Bone marrow smear
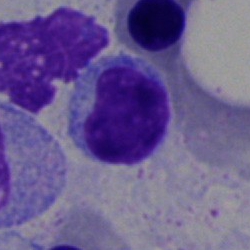Impression → lymphocyte.